Peripheral blood film — 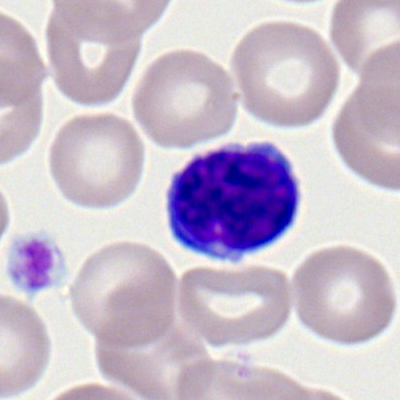 Q: Which cell type is shown here?
A: It is a typical lymphocyte.